Bone marrow aspirate smear · Pappenheim-stained.
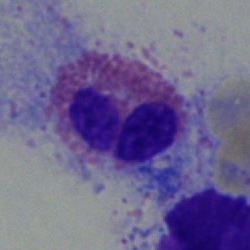An eosinophil.